Cell of interest centered in the field; bone marrow smear; Pappenheim-stained: 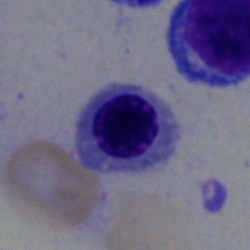Impression — normoblast.